Bone marrow aspirate smear: 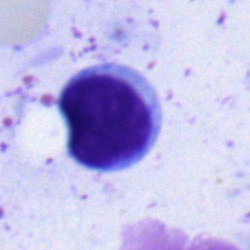
Q: Identify the cell.
A: Lymphocyte.